Cropped around one cell. 40× oil immersion. Bone marrow smear.
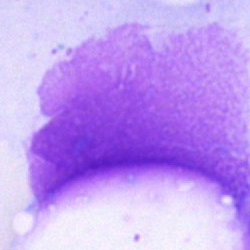Specimen: bone marrow aspirate smear.
Cell type: artifact.